250×250 px; bone marrow aspirate smear:
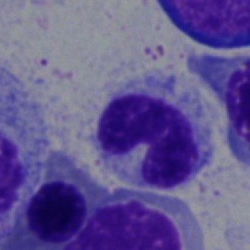
Q: What cell is this?
A: It is a stab cell.